Bone marrow smear · brightfield microscopy, 40× oil immersion — 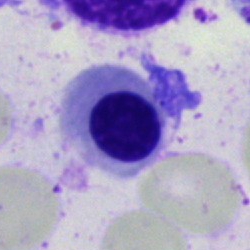
Classification: nucleated red cell.